Brightfield microscopy, 40× oil immersion; cell of interest centered in the field; bone marrow aspirate smear — 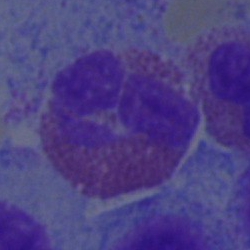 {"cell_type": "eosinophil", "lineage": "myeloid"}